Field centered on one cell; bone marrow aspirate smear.
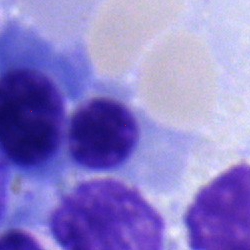Q: Which cell type is shown here?
A: It is a normoblast.